Bone marrow aspirate smear:
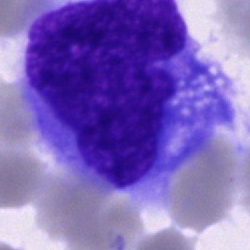 Cell = blast.